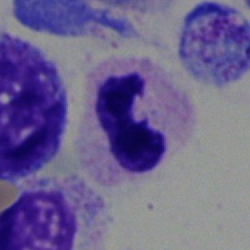

Cell at the center identified as a neutrophil (segmented).